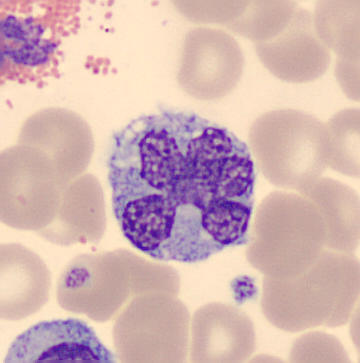

Peripheral blood film; 360 by 363 pixels.
This is a monocyte.